Bone marrow smear
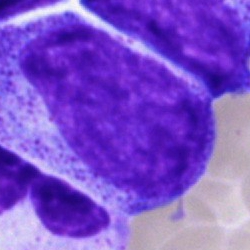

Showing a progranulocyte.